40× objective, oil immersion; bone marrow aspirate smear
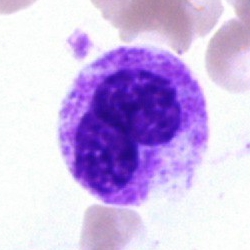

Cell at the center identified as a metamyelocyte.